250×250. Bone marrow aspirate smear: 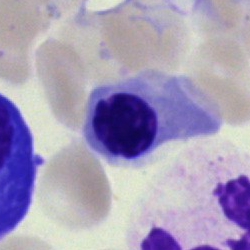
Showing a nucleated red blood cell.